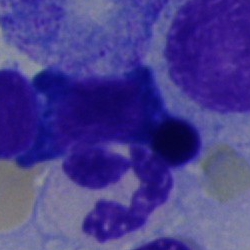
Q: Identify the cell.
A: A polymorphonuclear neutrophil.